Bone marrow smear; May-Grünwald-Giemsa stain.
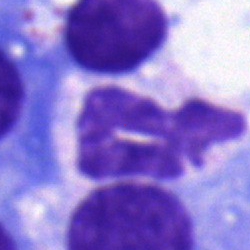 Impression → segmented neutrophil.